Field centered on one cell · peripheral blood smear:
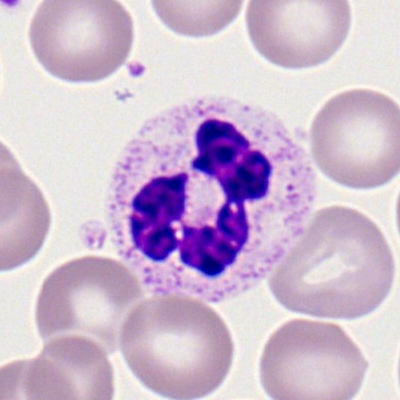
{"cell_type": "neutrophil (segmented)", "lineage": "myeloid"}